40× objective, oil immersion; single-cell crop; bone marrow aspirate smear — 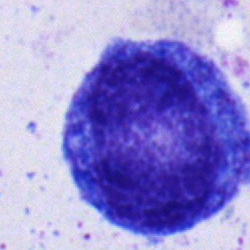 Q: What is shown here?
A: It is a progranulocyte.